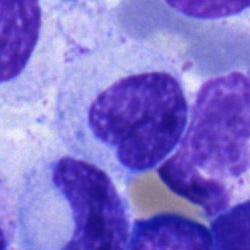
The morphological class is neutrophil (band).